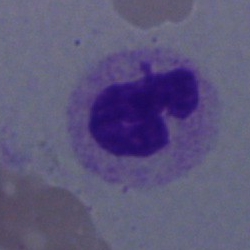 Bone marrow aspirate smear, cell at the center — polymorphonuclear neutrophil.